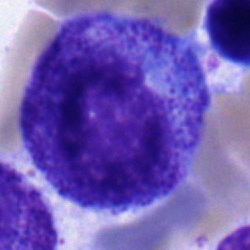 A progranulocyte.